Bone marrow smear; 40× oil immersion; cropped around one cell.
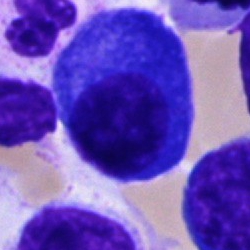
{"cell_type": "plasmacyte", "lineage": "lymphoid"}